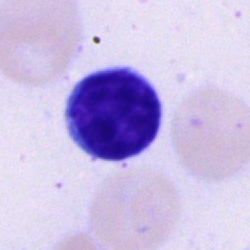Cell: lymphocyte.